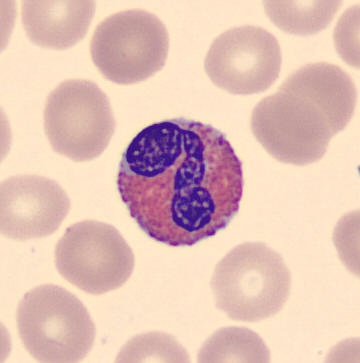Eosinophil. Acquisition: Single-cell crop. Peripheral blood smear.